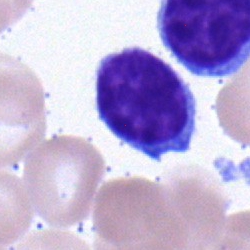

Bone marrow aspirate smear, cell at the center — lymphocyte.